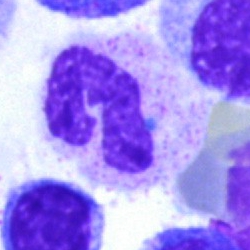Bone marrow smear showing a neutrophil (band).